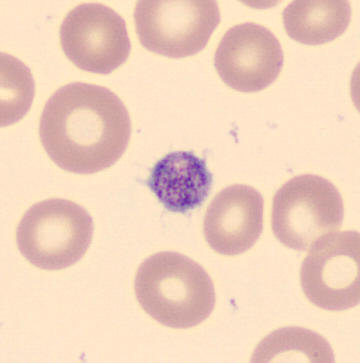

360×363 · CellaVision DM96 digital cell image · peripheral blood smear. This is a platelet.